Bone marrow smear · Pappenheim-stained
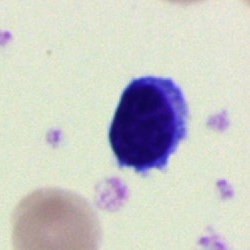

Cell type — lymphocyte.